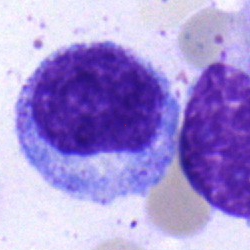

{"cell_type": "myelocyte", "lineage": "myeloid"}